Single-cell crop; bone marrow aspirate smear — 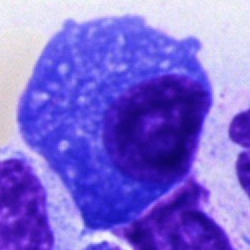

{"cell_type": "plasma cell"}